Bone marrow smear:
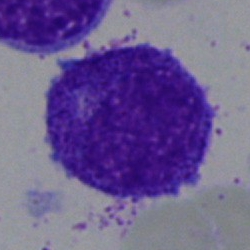
Morphology consistent with a promyelocyte.